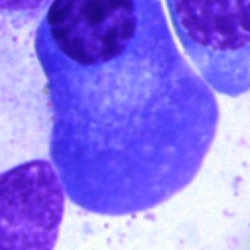Morphological class: plasma cell.